Bone marrow smear — 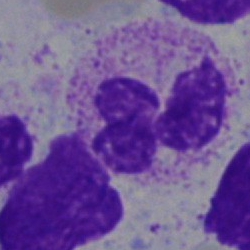

Cell: polymorphonuclear neutrophil.